Bone marrow aspirate smear: 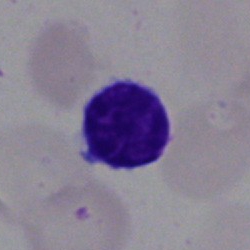 The cell is lymphocyte.